Bone marrow smear: 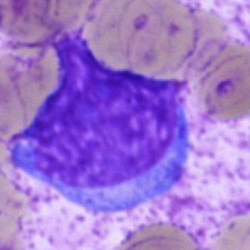

Q: Identify the cell.
A: Blast.